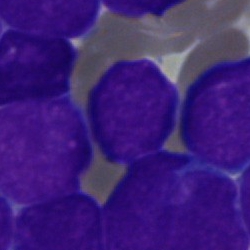 A blast on a bone marrow smear.